250×250; bone marrow aspirate smear — 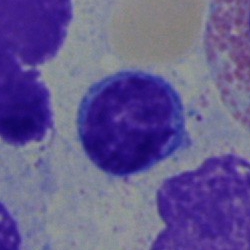Cell — lymphocyte.